Image size 250×250; bone marrow aspirate smear:
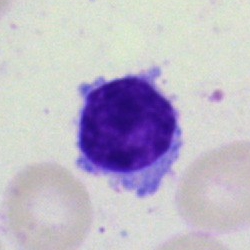

Showing a lymphocyte.